Bone marrow smear — 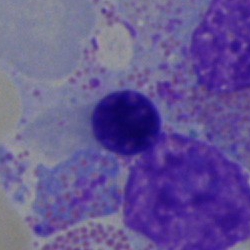Q: What type of cell is this?
A: This is a nucleated red blood cell.